Bone marrow smear
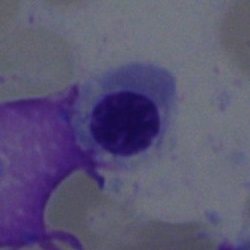A normoblast.